Bone marrow smear:
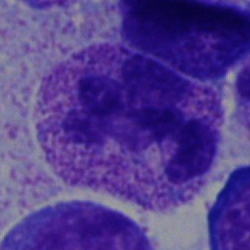
Morphology — neutrophil (segmented).